Bone marrow aspirate smear; cell of interest centered in the field
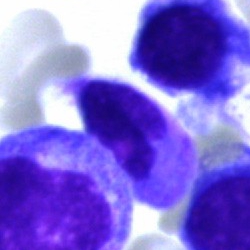Q: What is shown here?
A: An artifact.